Bone marrow smear
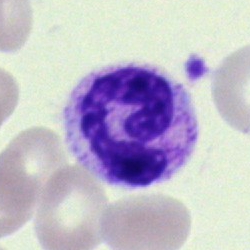

A neutrophil (segmented).